Bone marrow aspirate smear · cell of interest centered in the field
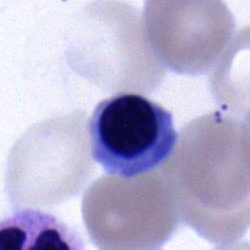
This is a nucleated red blood cell.